Bone marrow smear — 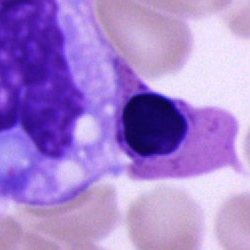
Morphology consistent with an unidentifiable cell.